Bone marrow smear. Cropped around one cell. 40× objective, oil immersion:
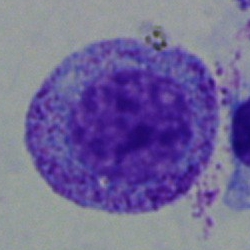
Classification: myelocyte.